Bone marrow aspirate smear:
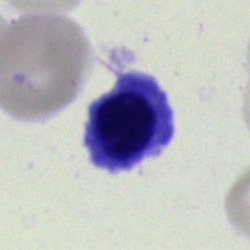
Morphology → nucleated red blood cell.